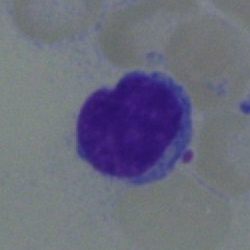 A lymphocyte.